Bone marrow aspirate smear:
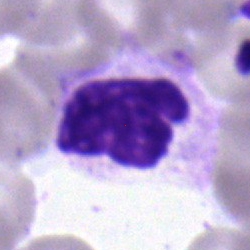

Neutrophil (segmented).